Image size 250×250; bone marrow aspirate smear.
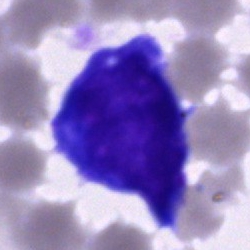

This is a blast.